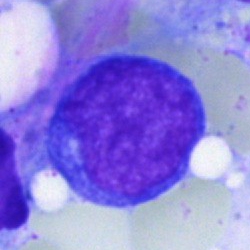Q: What cell is this?
A: Lymphocyte.